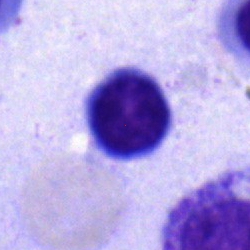Impression → lymphocyte.